Bone marrow aspirate smear:
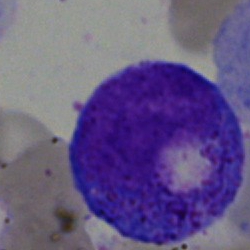This is a promyelocyte.